250×250; bone marrow aspirate smear; 40× objective, oil immersion:
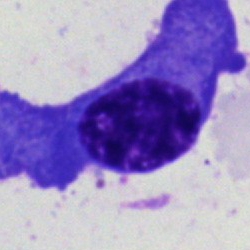 {"cell_type": "plasmacyte", "lineage": "lymphoid"}